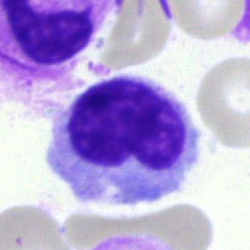
Specimen: bone marrow smear.
Classification: monocyte.